Bone marrow aspirate smear.
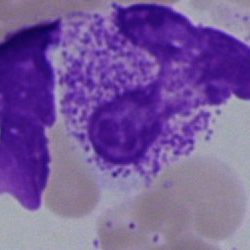
Impression — artefact.